Bone marrow aspirate smear
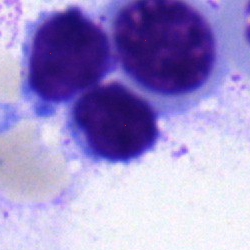 Morphological class = erythroblast.